May-Grünwald-Giemsa/Pappenheim stain; bone marrow aspirate smear; brightfield microscopy, 40× oil immersion.
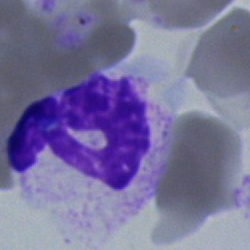 Cell = polymorphonuclear neutrophil.